Bone marrow smear · cell of interest centered in the field
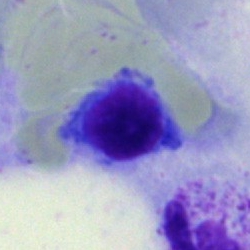This is a nucleated red cell.